Pappenheim-stained. Bone marrow smear.
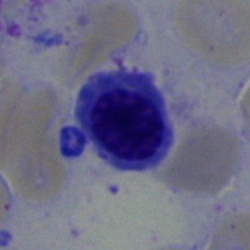Morphology → erythroblast.